Bone marrow aspirate smear · image size 250×250: 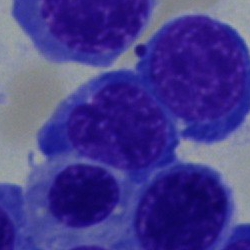 A nucleated red blood cell.